Bone marrow smear — 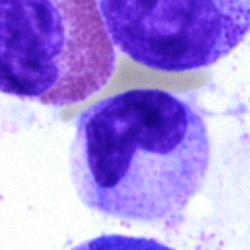
Q: What type of cell is this?
A: A band neutrophil.